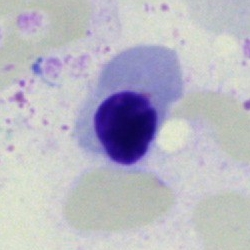 Q: What is the morphological classification of this cell?
A: It is a nucleated red cell.